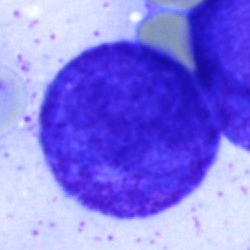 Morphological class = progranulocyte.